May-Grünwald-Giemsa/Pappenheim stain · bone marrow smear · 40× objective, oil immersion:
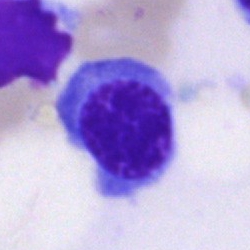This is a nucleated red blood cell.